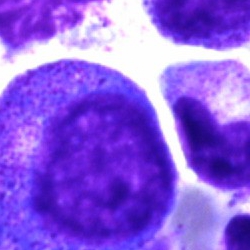 This is a progranulocyte.